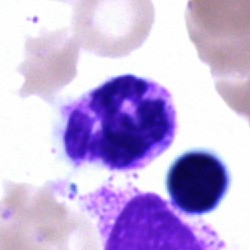

Q: What type of cell is this?
A: This is a polymorphonuclear neutrophil.